Bone marrow smear — 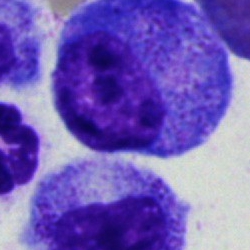
The morphological class is progranulocyte.